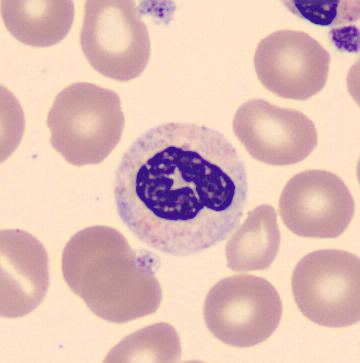Peripheral blood film. Cell type = band neutrophil.